Bone marrow aspirate smear:
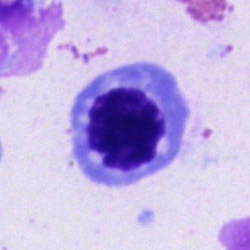

An erythroblast.